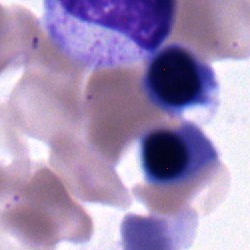 {"cell_type": "metamyelocyte", "lineage": "myeloid"}